Bone marrow aspirate smear: 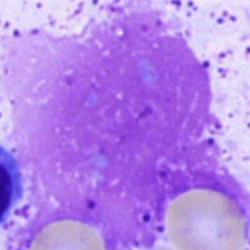
Morphology consistent with an artefact.